Bone marrow aspirate smear.
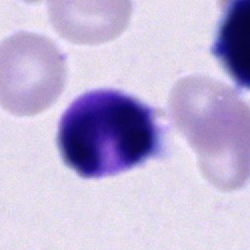 Q: What is shown here?
A: It is an artefact.